250×250 px; cell of interest centered in the field; bone marrow smear: 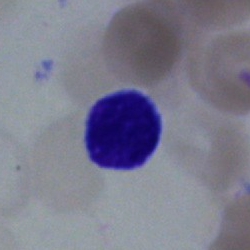Cell — lymphocyte.